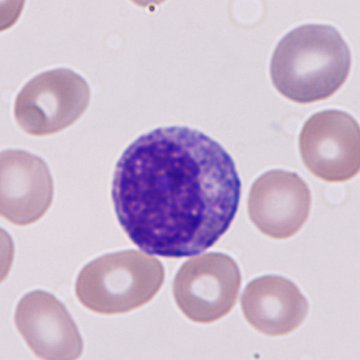 Peripheral blood film, cell at the center — granulocyte precursor.